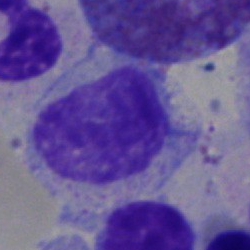
Q: What is shown here?
A: Artifact.